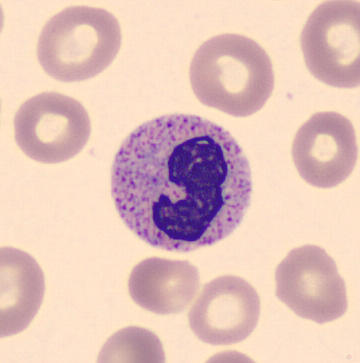

Acquisition: Peripheral blood film.
A band-form neutrophil.